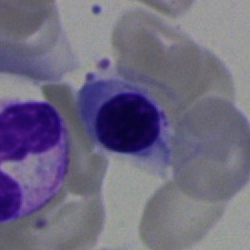A nucleated red cell on a bone marrow smear.